Bone marrow aspirate smear.
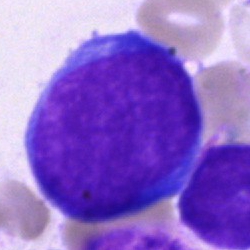 {"cell_type": "blast cell"}